M8 digital microscope (Precipoint), 100× oil immersion · peripheral blood film:
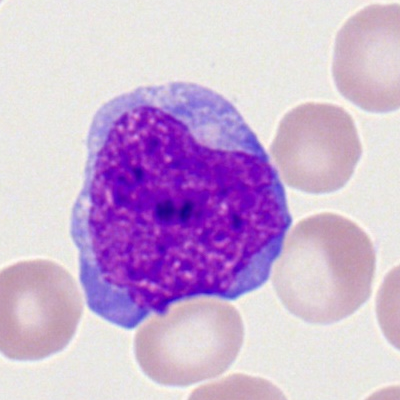
The cell type is myeloblast.